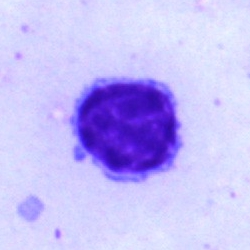
Cell at the center identified as a lymphocyte.